Bone marrow aspirate smear; single-cell crop: 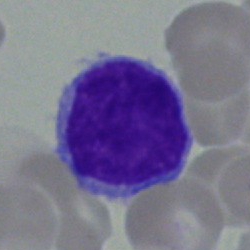Cell at the center identified as a lymphocyte.